Bone marrow aspirate smear:
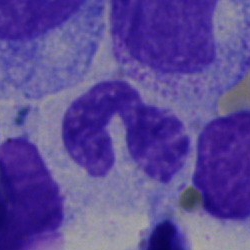
Neutrophil (segmented).